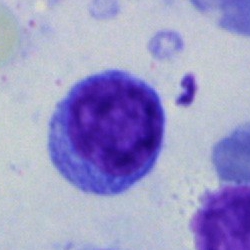Bone marrow smear showing a lymphocyte.